Peripheral blood film: 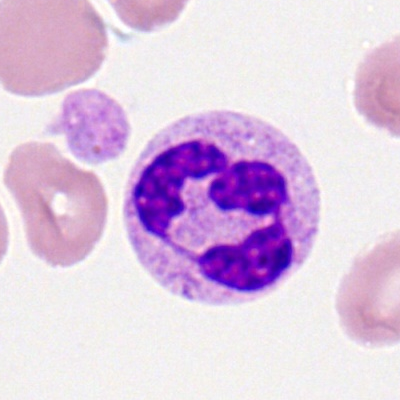 Classification — segmented neutrophil.